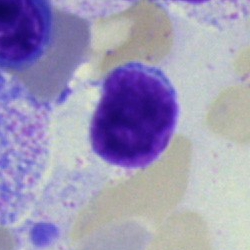

Lymphocyte.